Brightfield, 40× oil-immersion objective; bone marrow smear; 250×250 px
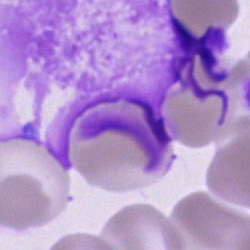 Q: What is shown here?
A: It is an artefact.